Bone marrow smear:
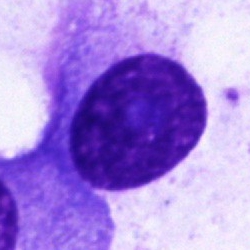
Specimen: bone marrow smear.
Cell: plasma cell.